250×250 px · bone marrow smear
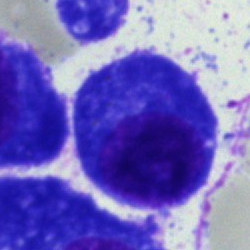 Specimen: bone marrow smear.
Cell: plasma cell.